Bone marrow smear: 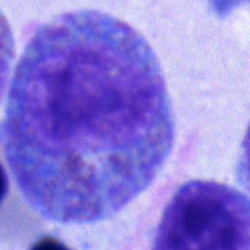

Specimen: bone marrow aspirate smear.
Cell: progranulocyte.
Lineage: myeloid.